Bone marrow smear · image size 250×250: 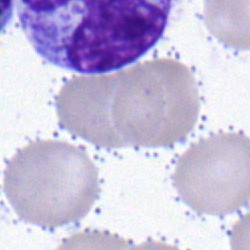

{"cell_type": "stab cell", "lineage": "myeloid"}